40× oil immersion. 250 by 250 pixels. Bone marrow smear
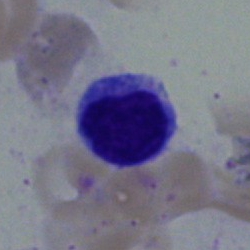

Morphological class = lymphocyte.